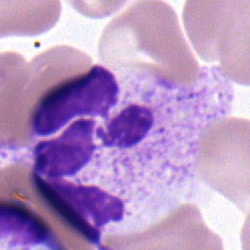

Q: What cell is this?
A: It is a polymorphonuclear neutrophil.